Bone marrow smear
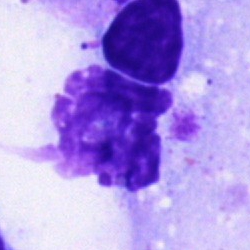 Showing an artifact.